MGG-stained; bone marrow aspirate smear:
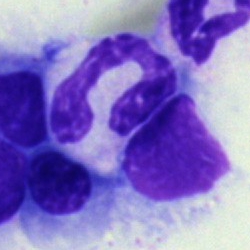
Cell type = polymorphonuclear neutrophil.